Peripheral blood smear:
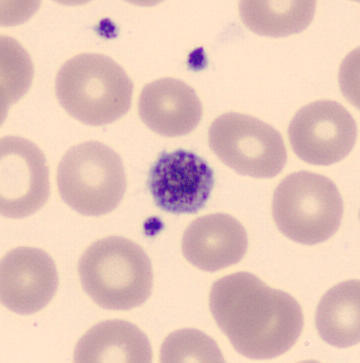Classification = platelet.